Bone marrow aspirate smear:
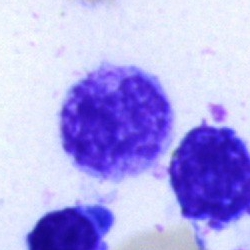Morphological class — artifact.